Brightfield microscopy, 40× oil immersion. Pappenheim-stained. Bone marrow smear — 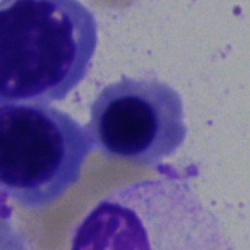Cell — nucleated red cell.